Bone marrow smear. Brightfield microscopy, 40× oil immersion.
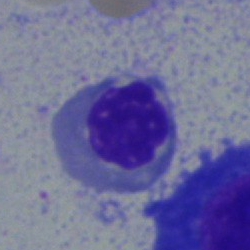 The morphological class is nucleated red cell.